Peripheral blood film: 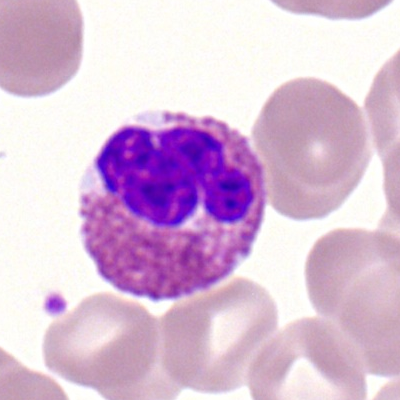

Eosinophilic granulocyte.